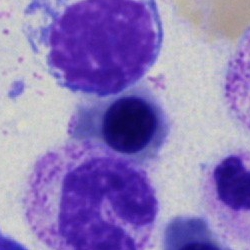
Cell type = normoblast.